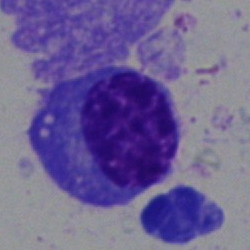

Cell: plasma cell.